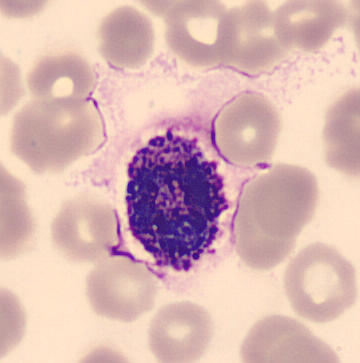
Showing a basophil. Image: Peripheral blood film. Cropped around one cell.